Cell of interest centered in the field; bone marrow smear:
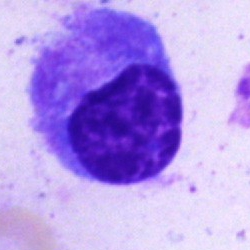
Classification = plasmacyte.